Peripheral blood smear — 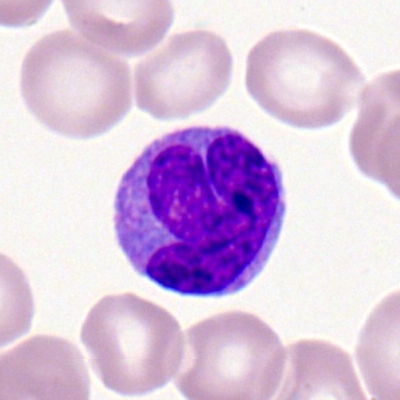Morphological class — monocyte.